Bone marrow smear: 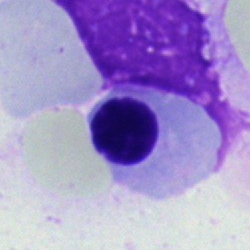 Morphology → normoblast.